Bone marrow smear:
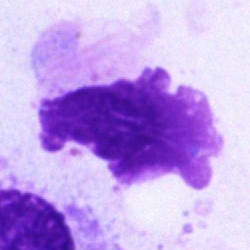Cell type: artefact.